CellaVision DM96 digital cell image; peripheral blood smear; image size 360×363 — 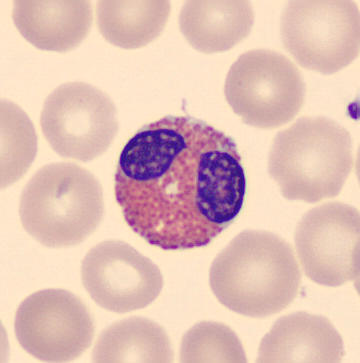

Specimen: peripheral blood smear.
Morphological class: eosinophil.
Lineage: myeloid.